250×250. Bone marrow smear:
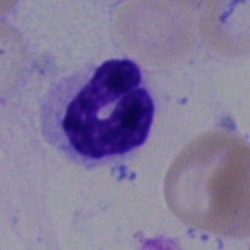

Specimen: bone marrow smear.
Cell: neutrophil (segmented).